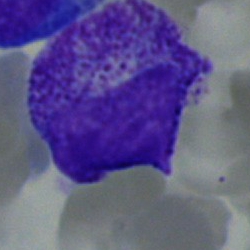The morphological class is promyelocyte.